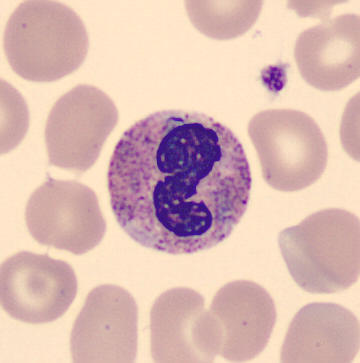
Specimen: peripheral blood film.
Cell: stab cell.